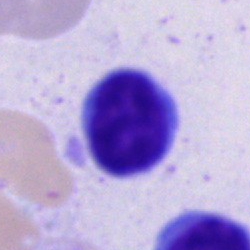
Specimen: bone marrow aspirate smear.
Cell type: lymphocyte.
Lineage: lymphoid.